Bone marrow smear — 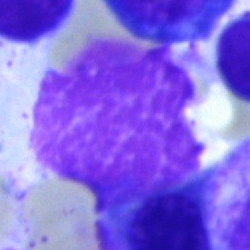Cell — artefact.